May-Grünwald-Giemsa/Pappenheim stain. Field centered on one cell. Bone marrow smear: 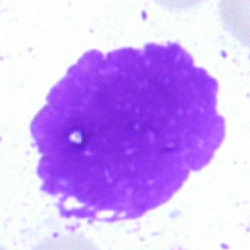 Classification = artifact.